Bone marrow smear — 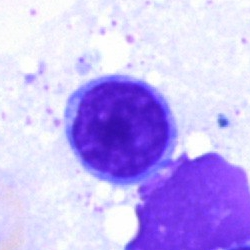

Specimen: bone marrow smear.
Morphological class: lymphocyte.
Lineage: lymphoid.